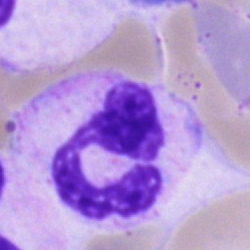
{"cell_type": "neutrophil (segmented)", "lineage": "myeloid"}